250×250 · bone marrow aspirate smear · cell of interest centered in the field.
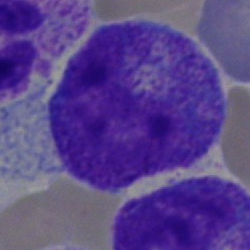

This is a progranulocyte.